Bone marrow smear — 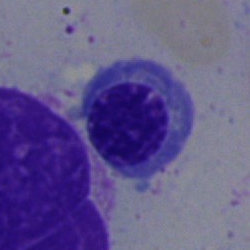

{"cell_type": "nucleated red blood cell"}